Bone marrow smear. Pappenheim-stained
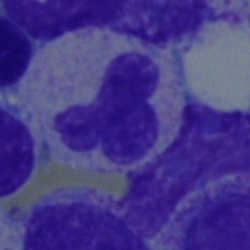

The cell shown is a segmented neutrophil.